Brightfield, 40× oil-immersion objective; field centered on one cell; bone marrow aspirate smear
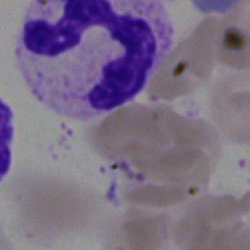
Q: What is shown here?
A: A neutrophil (segmented).